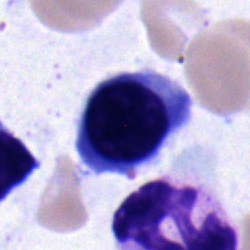An erythroblast on a bone marrow smear.